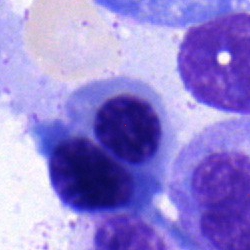

Classification — nucleated red blood cell.